Romanowsky-stained; cell of interest centered in the field; peripheral blood smear.
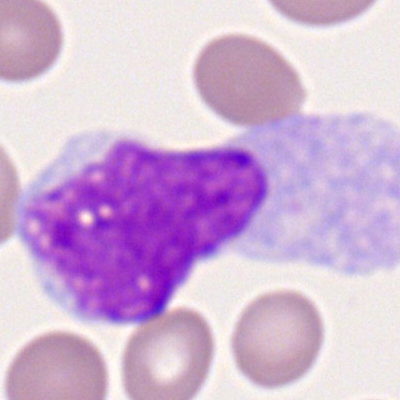Showing a monocyte.